Peripheral blood film: 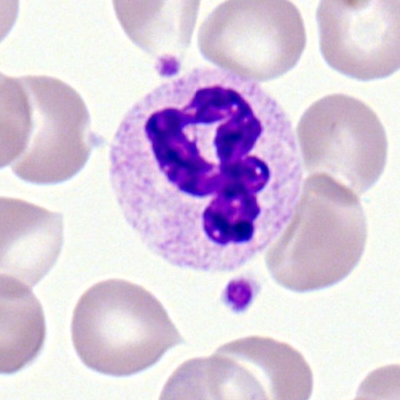

Classification = segmented neutrophil.